40× objective, oil immersion; bone marrow aspirate smear; cropped around one cell:
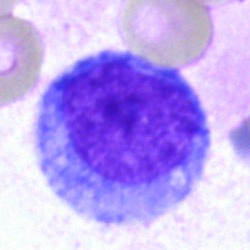This is a promyelocyte.